Bone marrow aspirate smear:
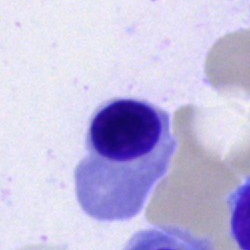
Morphology → nucleated red cell.